Bone marrow aspirate smear. Pappenheim-stained — 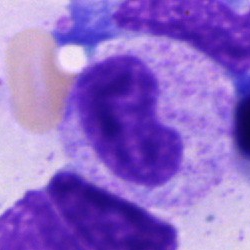 Cell: metamyelocyte.